May-Grünwald-Giemsa stain. Bone marrow smear. 250×250 — 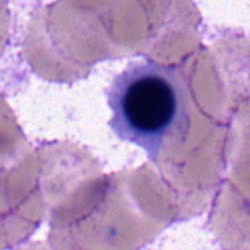 Q: Identify the cell.
A: This is a nucleated red cell.